Peripheral blood film · 400×400 · Romanowsky stain.
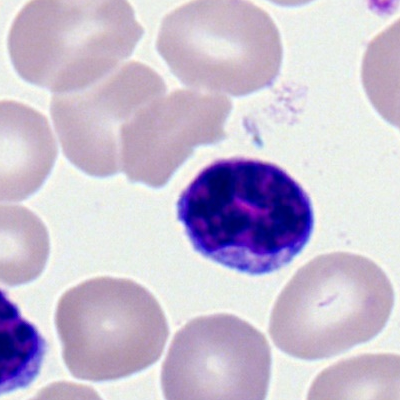Lymphocyte.